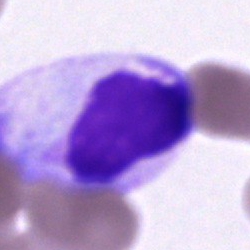

Unidentifiable cell.